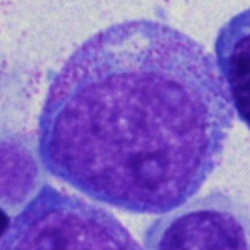

Specimen: bone marrow smear.
Morphological class: progranulocyte.
Lineage: myeloid.